Bone marrow smear — 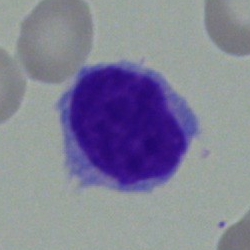

Specimen: bone marrow smear.
Classification: lymphocyte.
Lineage: lymphoid.